Bone marrow smear.
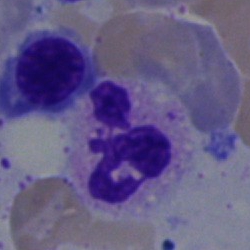
Morphological class = neutrophil (segmented).